MGG-stained; bone marrow aspirate smear; single-cell crop — 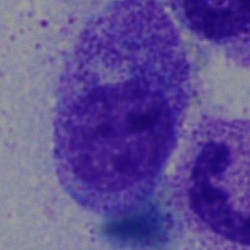
A myelocyte.